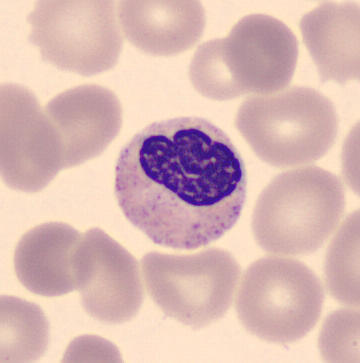 This is a neutrophil (band).

Image: Peripheral blood film.